Bone marrow aspirate smear; 250×250: 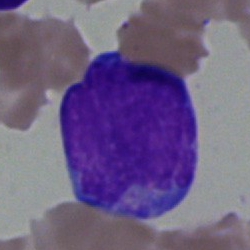

This is a blast cell.